Image size 250×250; bone marrow smear; 40× oil immersion.
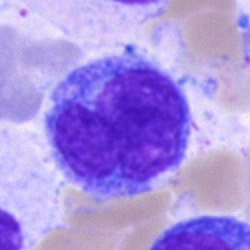
Q: What is the morphological classification of this cell?
A: A monocyte.